Bone marrow smear · May-Grünwald-Giemsa stain:
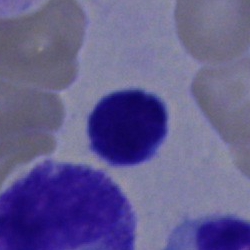

A lymphocyte.